Image size 250×250. Bone marrow aspirate smear: 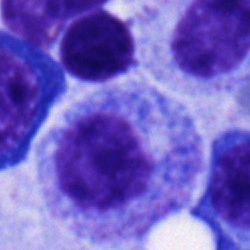Specimen: bone marrow aspirate smear.
Cell type: myelocyte.